Pappenheim-stained · bone marrow smear — 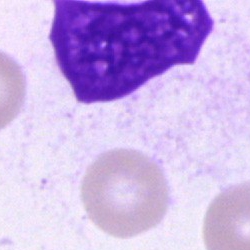
The cell type is artefact.